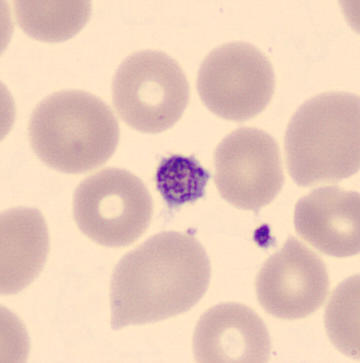 A platelet (thrombocyte).

Acquisition: Peripheral blood smear; image size 360×363; CellaVision DM96 digital cell image.